250×250 · bone marrow smear
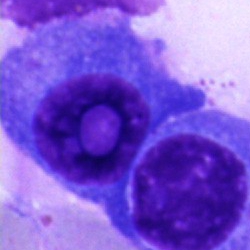 {"cell_type": "plasmacyte", "lineage": "lymphoid"}